Bone marrow aspirate smear:
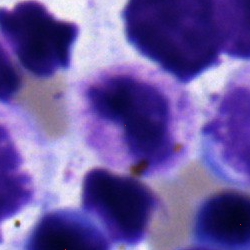Q: What is the morphological classification of this cell?
A: It is a stab cell.